May-Grünwald-Giemsa/Pappenheim stain; bone marrow smear.
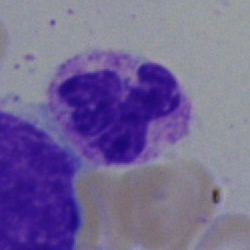

Cell — segmented neutrophil.